Bone marrow smear — 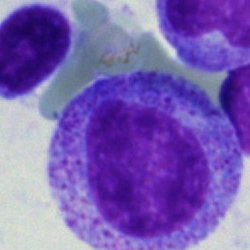
Specimen: bone marrow smear.
Cell type: progranulocyte.